Bone marrow smear. 250 by 250 pixels: 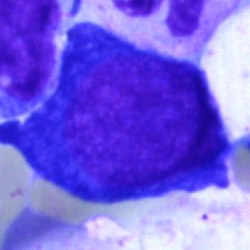
This is a pronormoblast.